Peripheral blood smear.
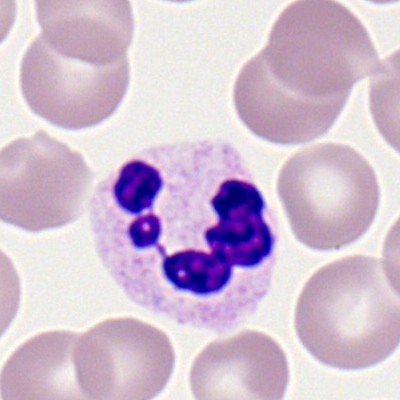
A segmented neutrophil.